250 by 250 pixels. Bone marrow smear.
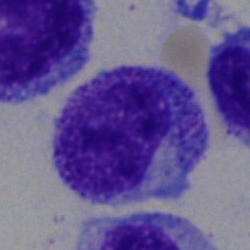The cell shown is a myelocyte.